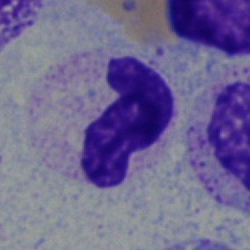 The morphological class is segmented neutrophil.